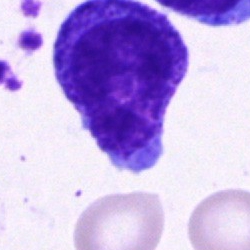 Impression — progranulocyte.